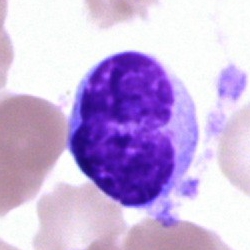Specimen: bone marrow smear.
Morphological class: hairy cell.